Brightfield, 40× oil-immersion objective · bone marrow smear.
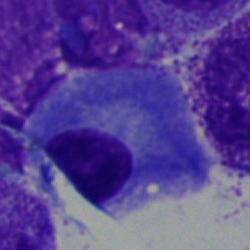 Specimen: bone marrow smear.
Classification: plasma cell.